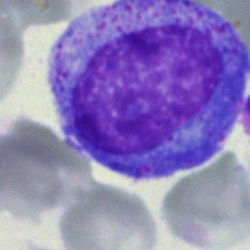

A promyelocyte.